Brightfield microscopy, 40× oil immersion; bone marrow smear.
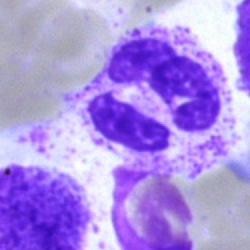

Morphological class — polymorphonuclear neutrophil.